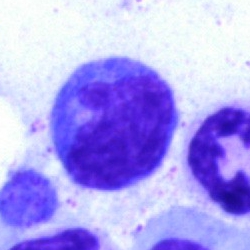The classification is lymphocyte.